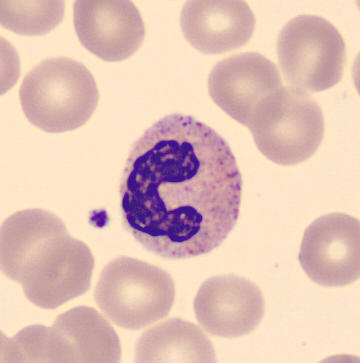
May-Grünwald-Giemsa-stained. Peripheral blood smear. Automated cell imaging (CellaVision DM96). Classification: stab cell.